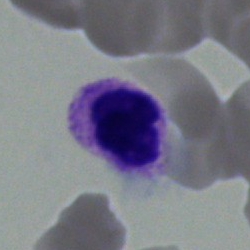Specimen: bone marrow aspirate smear.
Cell type: neutrophil (segmented).
Lineage: myeloid.